Brightfield, 40× oil-immersion objective · bone marrow aspirate smear.
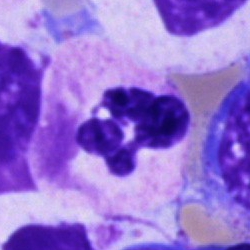 Q: What cell is this?
A: A polymorphonuclear neutrophil.